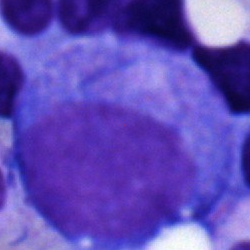 Q: What cell is this?
A: This is a promyelocyte.